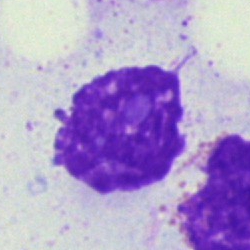Cell type = artifact.